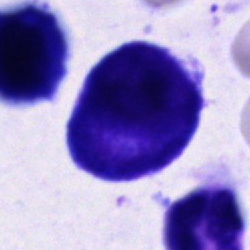 Bone marrow aspirate smear, cell at the center — unidentifiable cell.